Bone marrow smear
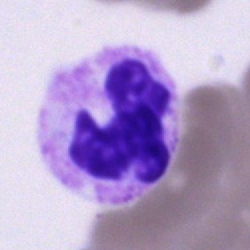 Classification = neutrophil (segmented).